Bone marrow aspirate smear; 40× oil immersion.
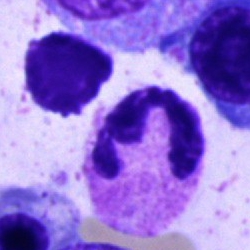

The cell shown is a segmented neutrophil.